Bone marrow aspirate smear — 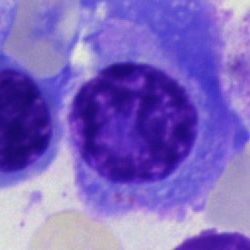Cell type: plasma cell.